Single-cell crop; bone marrow aspirate smear
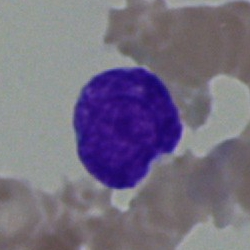Q: What is the morphological classification of this cell?
A: A blast cell.